40× objective, oil immersion. Bone marrow aspirate smear. Single-cell crop
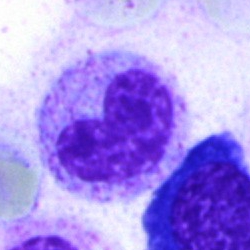 {"cell_type": "neutrophil (band)", "lineage": "myeloid"}